Bone marrow smear; 40× oil immersion
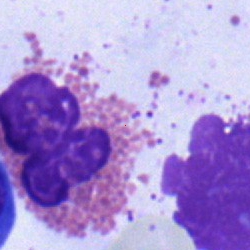

Eosinophilic granulocyte.